Bone marrow aspirate smear.
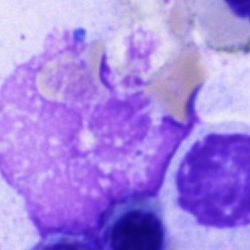
Morphological class = artefact.